Field centered on one cell; MGG-stained; bone marrow smear: 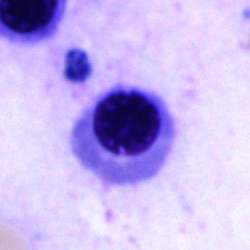

Cell type — nucleated red blood cell.